Bone marrow smear: 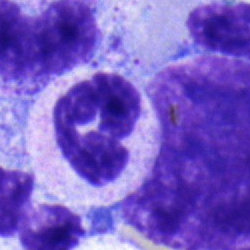 Cell at the center identified as a segmented neutrophil.